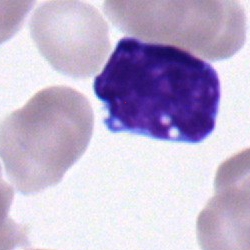 Q: What is the morphological classification of this cell?
A: It is a lymphocyte.